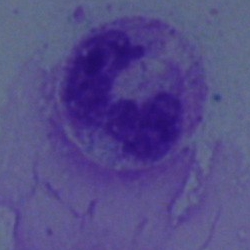Impression → neutrophil (band).